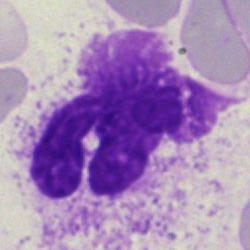
Cell: polymorphonuclear neutrophil.